Bone marrow aspirate smear. Image size 250×250
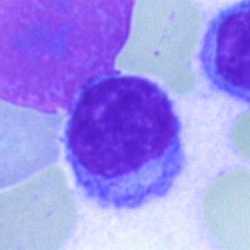 Cell type: hairy cell.